MGG-stained · bone marrow aspirate smear · 250 by 250 pixels: 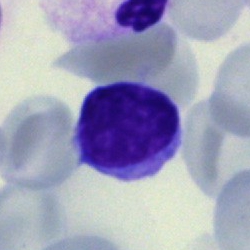

Impression → lymphocyte.